Peripheral blood smear: 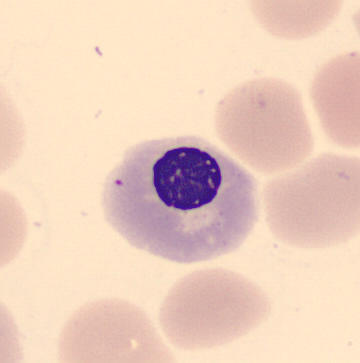
Specimen: peripheral blood smear.
Cell: normoblast.
Lineage: erythroid.